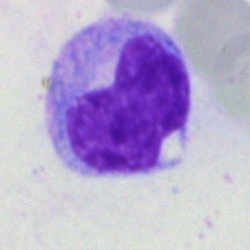 This is a monocyte.